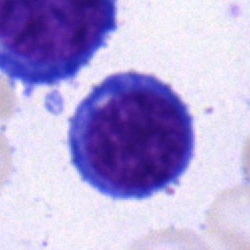
Cell at the center identified as an erythroblast.